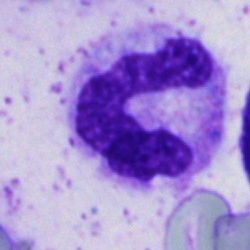

Specimen: bone marrow smear.
Cell type: segmented neutrophil.